40× oil immersion. Bone marrow aspirate smear: 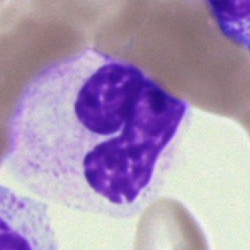
Showing a stab cell.